Bone marrow aspirate smear: 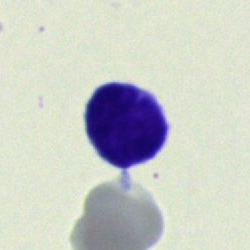{"cell_type": "lymphocyte", "lineage": "lymphoid"}